Bone marrow aspirate smear; cropped around one cell — 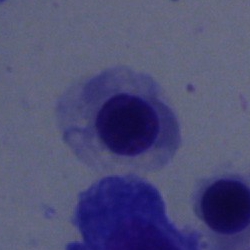
Cell type: nucleated red cell.